Bone marrow smear. 250 by 250 pixels: 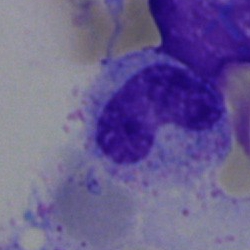

Showing a band neutrophil.